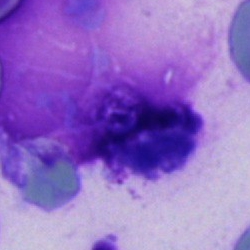

Morphological class = artifact.